Bone marrow smear.
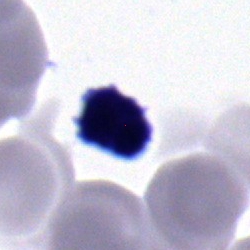Classification = lymphocyte.